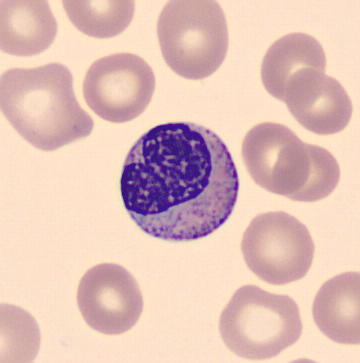
Classification — metamyelocyte. Acquisition: Peripheral blood smear. MGG-stained.